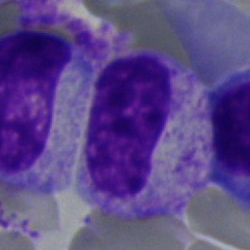 The morphological class is myelocyte.